Bone marrow aspirate smear · 250 by 250 pixels.
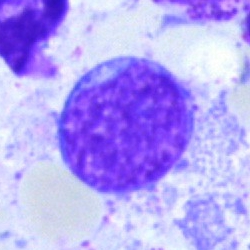Cell = blast.